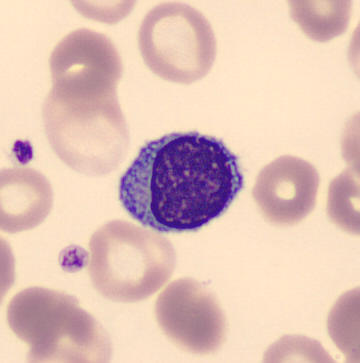
The cell is lymphocyte.